Bone marrow smear:
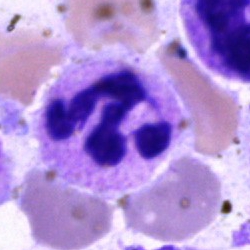

Specimen: bone marrow aspirate smear.
Cell type: neutrophil (segmented).
Lineage: myeloid.